Bone marrow smear — 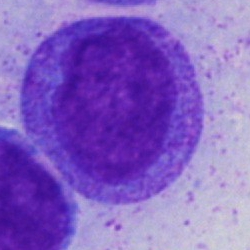 Morphology consistent with a progranulocyte.